Bone marrow smear · 250 by 250 pixels: 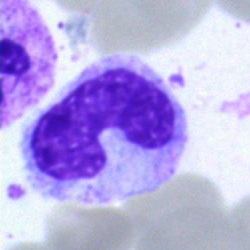

The classification is band-form neutrophil.